Peripheral blood smear · 400 by 400 pixels
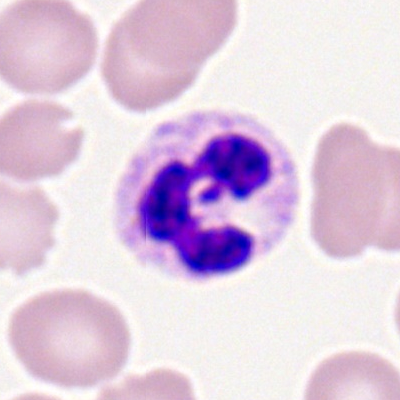 Q: Which cell type is shown here?
A: This is a neutrophil (segmented).